Bone marrow smear · May-Grünwald-Giemsa/Pappenheim stain:
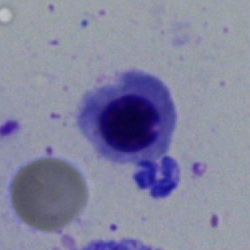

Q: What is shown here?
A: This is a nucleated red cell.